250×250. Bone marrow aspirate smear. 40× objective, oil immersion — 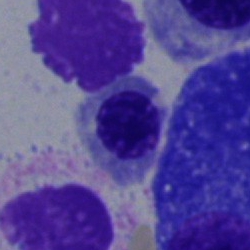
{"cell_type": "nucleated red blood cell", "lineage": "erythroid"}